250×250 px · 40× objective, oil immersion · bone marrow smear — 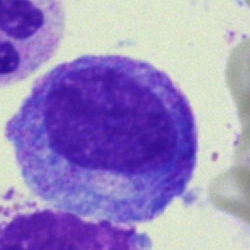The cell is promyelocyte.